Peripheral blood smear. Romanowsky stain: 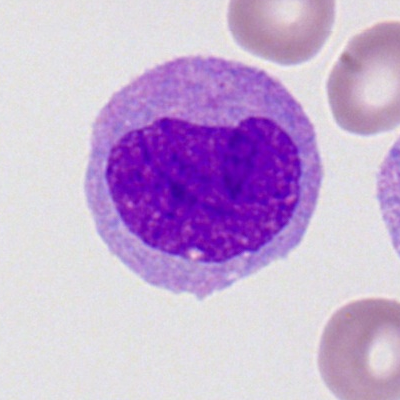Classification — myeloblast.